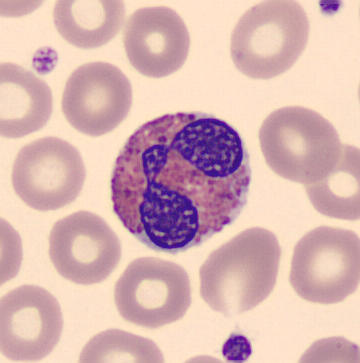

An eosinophilic granulocyte. Peripheral blood smear.